Bone marrow aspirate smear
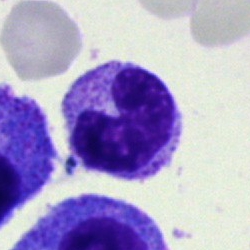
Q: Which cell type is shown here?
A: A stab cell.